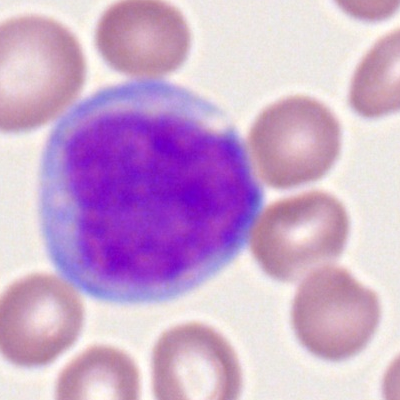Peripheral blood smear showing a myeloid blast.